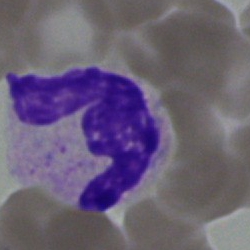

Specimen: bone marrow aspirate smear.
Morphological class: polymorphonuclear neutrophil.
Lineage: myeloid.